Bone marrow aspirate smear. 250×250 px: 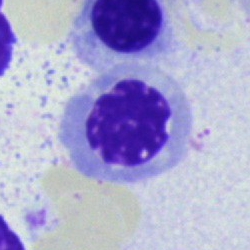

Morphological class: erythroblast.